Brightfield, 40× oil-immersion objective; MGG-stained; bone marrow smear
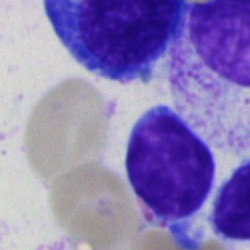

Showing a lymphocyte.